Peripheral blood film: 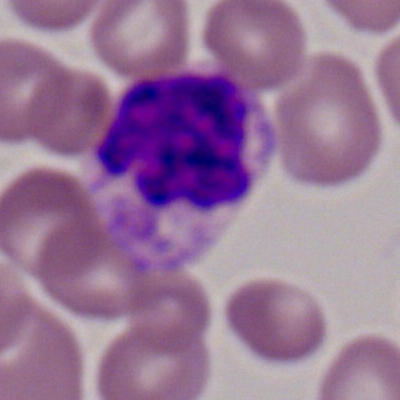

Polymorphonuclear neutrophil.